Peripheral blood film · 360×363.
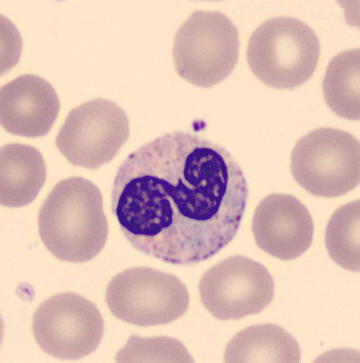

{"cell_type": "neutrophil (segmented)"}